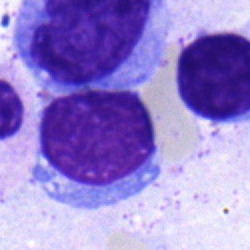

Cell type — lymphocyte.